Brightfield, 40× oil-immersion objective · May-Grünwald-Giemsa/Pappenheim stain · bone marrow aspirate smear
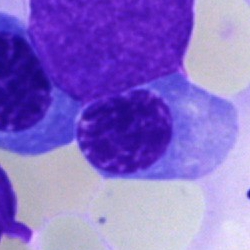
Classification = nucleated red cell.